Bone marrow aspirate smear:
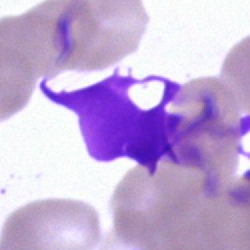Cell type — artifact.